Bone marrow smear; cell of interest centered in the field; 250 by 250 pixels — 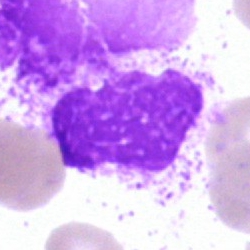Morphology consistent with an artefact.